Peripheral blood smear — 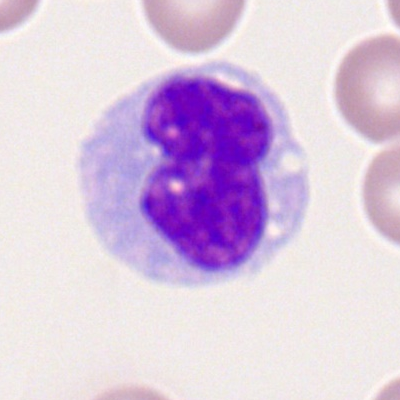

{"cell_type": "monocyte"}